Bone marrow aspirate smear: 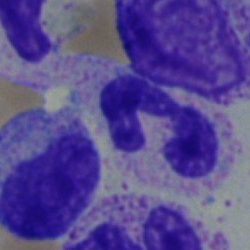 Q: Identify the cell.
A: A segmented neutrophil.